Bone marrow smear.
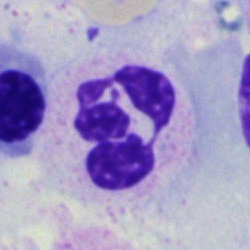Specimen: bone marrow aspirate smear.
Classification: segmented neutrophil.